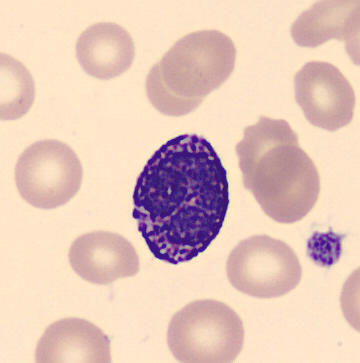Classification = basophilic granulocyte.

Peripheral blood smear.